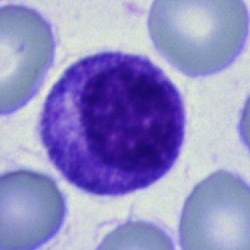
Cell type — promyelocyte.